Field centered on one cell; bone marrow smear.
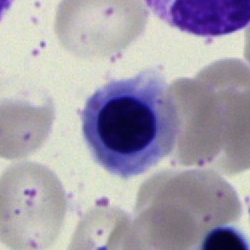
A normoblast.